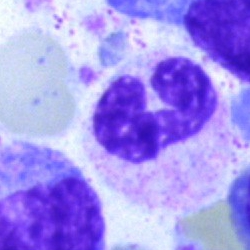
A segmented neutrophil.